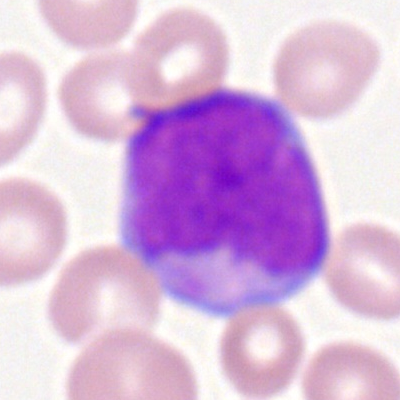
Q: What is the morphological classification of this cell?
A: This is a myeloblast.